MGG-stained. Bone marrow aspirate smear:
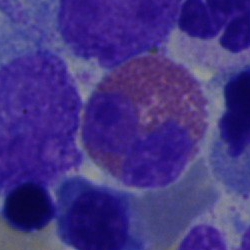

Q: What cell is this?
A: It is an eosinophil.